Peripheral blood smear — 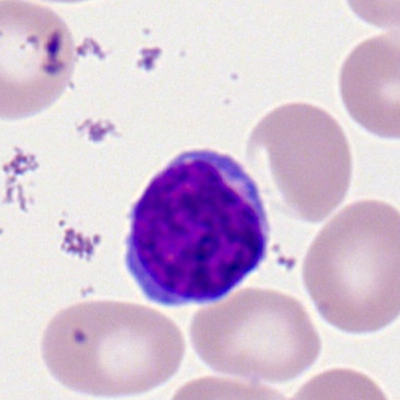 This is a lymphocyte.